Image size 250×250 · May-Grünwald-Giemsa stain · bone marrow smear:
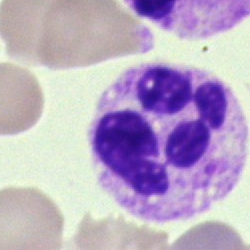Q: Identify the cell.
A: A polymorphonuclear neutrophil.